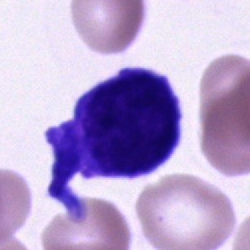
{"cell_type": "unidentifiable cell"}